Bone marrow aspirate smear
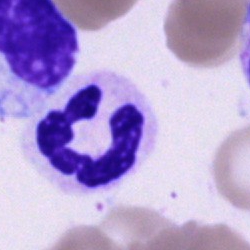Q: What type of cell is this?
A: Polymorphonuclear neutrophil.